Bone marrow smear — 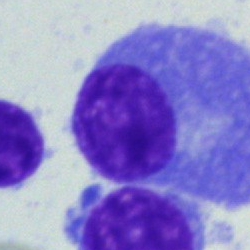

Impression → plasma cell.